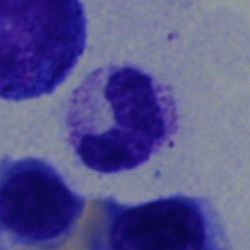Q: Which cell type is shown here?
A: A band-form neutrophil.